250 by 250 pixels; field centered on one cell; bone marrow aspirate smear
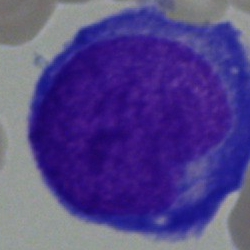 Basophilic granulocyte.